Bone marrow smear. 250 by 250 pixels. Cropped around one cell — 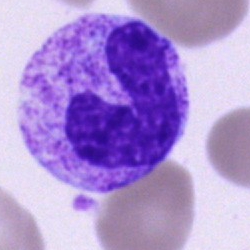

The morphological class is stab cell.